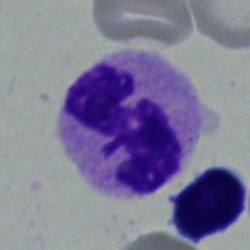
A lymphocyte.